Bone marrow smear.
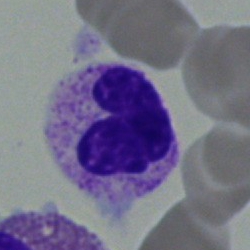

Morphological class — band neutrophil.